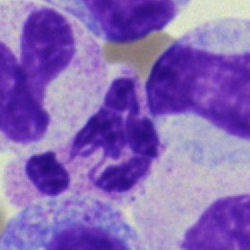The classification is polymorphonuclear neutrophil.